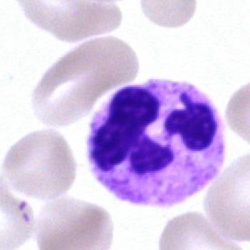 The cell type is segmented neutrophil.